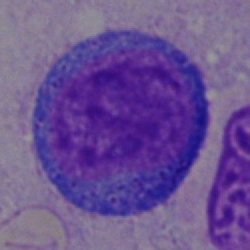Bone marrow aspirate smear, cell at the center — blast.